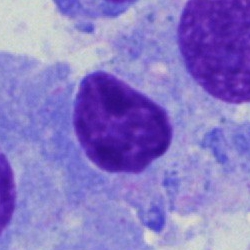

Q: What cell is this?
A: A plasmacyte.